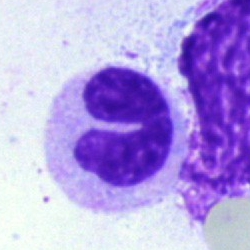 Q: What cell is this?
A: This is a band-form neutrophil.